Romanowsky stain; peripheral blood film; 100× objective, oil immersion
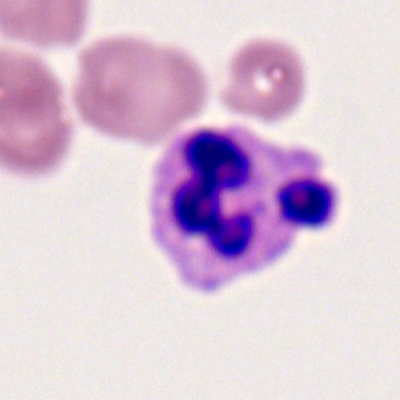
Classification = polymorphonuclear neutrophil.